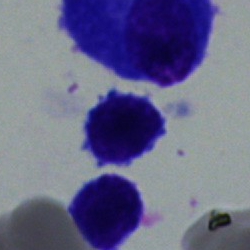

The cell type is lymphocyte.